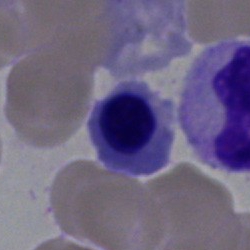Classification — nucleated red cell.